Peripheral blood smear: 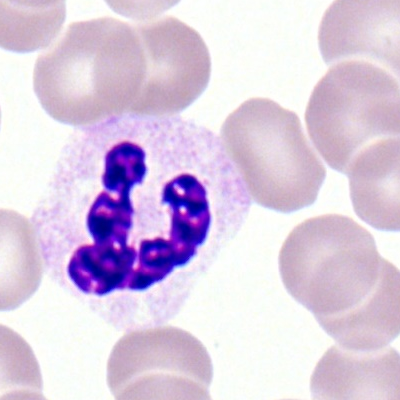
The cell shown is a segmented neutrophil.